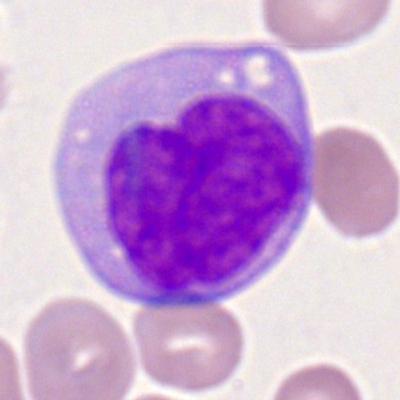Cell = monoblast.